Cell of interest centered in the field. Bone marrow aspirate smear
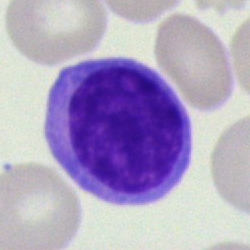 {"cell_type": "lymphocyte"}